MGG-stained; bone marrow smear: 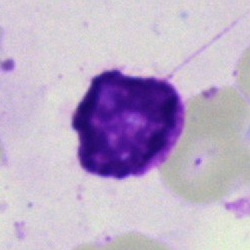Morphology → artefact.